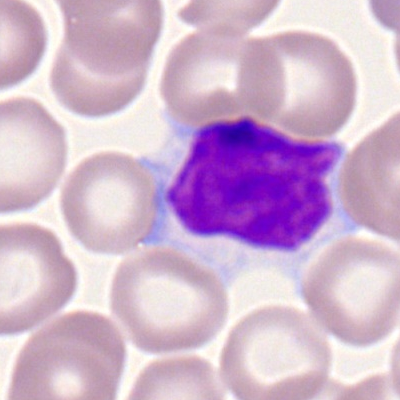 Morphology → lymphocyte.